Bone marrow smear: 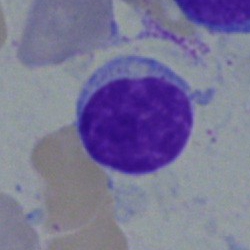

The cell shown is a lymphocyte.